Peripheral blood film
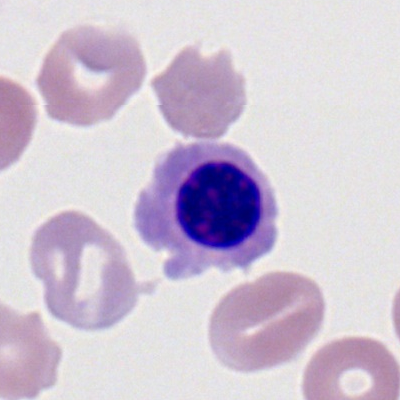
Cell type: normoblast.